250 by 250 pixels; bone marrow smear; field centered on one cell
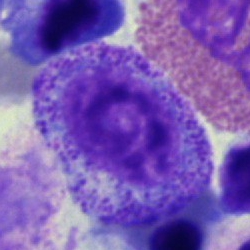

Impression — promyelocyte.